Romanowsky-type stain. Peripheral blood film — 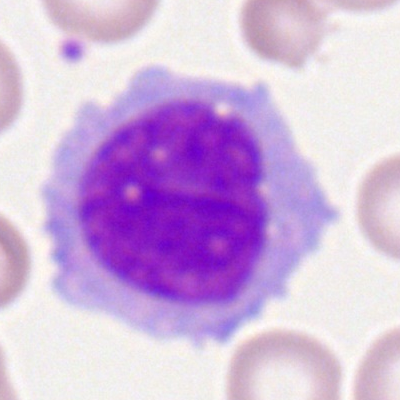

Classification = monocyte.